Bone marrow smear.
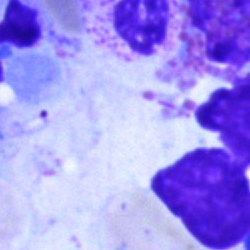Q: What is shown here?
A: It is an artefact.